Image size 250×250 · cropped around one cell · bone marrow aspirate smear — 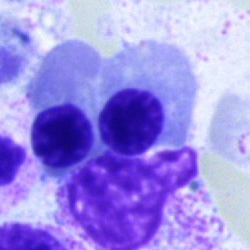 A nucleated red blood cell.